Bone marrow smear:
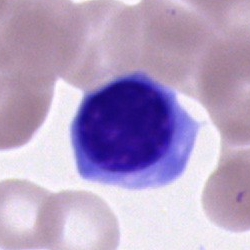 This is a normoblast.